May-Grünwald-Giemsa stain. Bone marrow smear
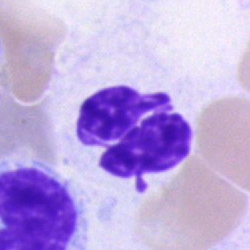 Classification: segmented neutrophil.